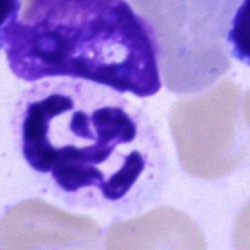 Showing a polymorphonuclear neutrophil.